Bone marrow aspirate smear — 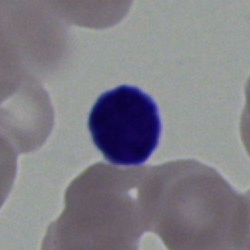
Specimen: bone marrow aspirate smear.
Classification: lymphocyte.
Lineage: lymphoid.